40× objective, oil immersion. 250×250. Bone marrow aspirate smear:
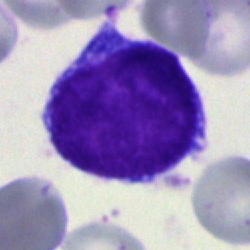
Morphology — blast.